Brightfield microscopy, 40× oil immersion · bone marrow smear · May-Grünwald-Giemsa stain — 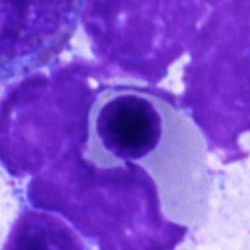 Impression — nucleated red cell.